Pappenheim-stained; bone marrow aspirate smear.
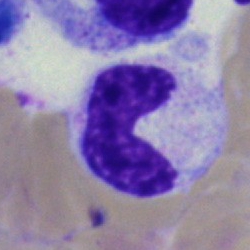
Classification — band-form neutrophil.